Bone marrow smear
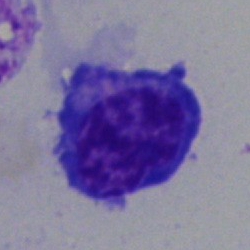
Morphological class — nucleated red cell.